Bone marrow aspirate smear.
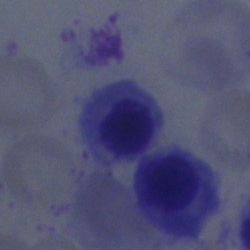

Cell at the center identified as an erythroblast.